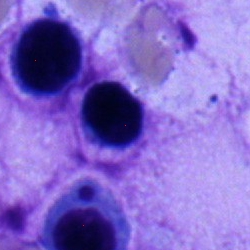
Classification — lymphocyte.